Peripheral blood smear · automated cell imaging (CellaVision DM96): 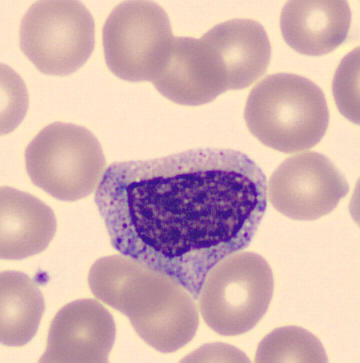 Specimen: peripheral blood film.
Cell type: myelocyte.